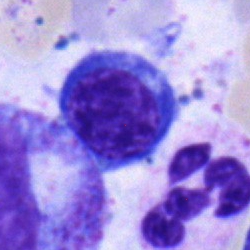
The cell is nucleated red blood cell.